Brightfield microscopy, 40× oil immersion · bone marrow aspirate smear — 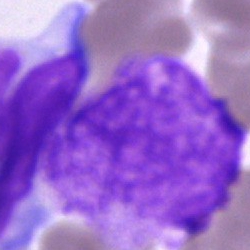

Impression → artifact.